Bone marrow smear. Brightfield microscopy, 40× oil immersion:
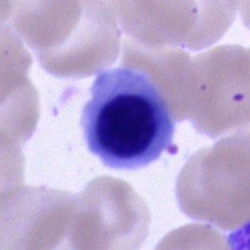
An erythroblast.